Bone marrow aspirate smear
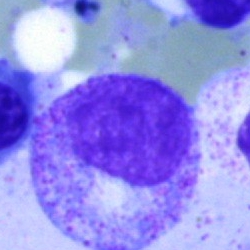
Cell at the center identified as a myelocyte.